Cell of interest centered in the field · bone marrow smear.
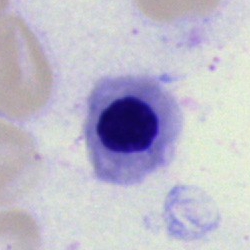

Morphology consistent with a nucleated red cell.